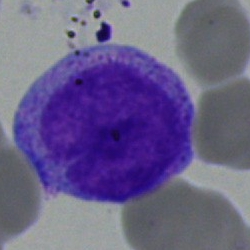

The cell shown is a promyelocyte.